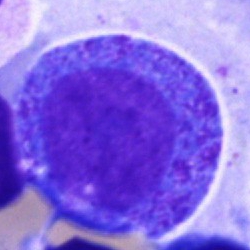 Impression — progranulocyte.